Bone marrow aspirate smear; single-cell crop
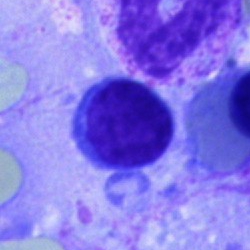 Q: Which cell type is shown here?
A: A plasmacyte.